Bone marrow smear. 250×250
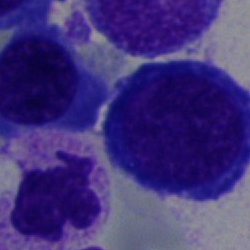
Morphology → nucleated red blood cell.